Bone marrow aspirate smear · Pappenheim-stained.
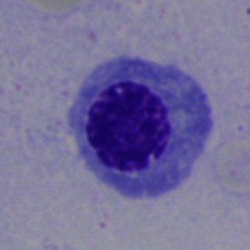 The cell shown is a normoblast.